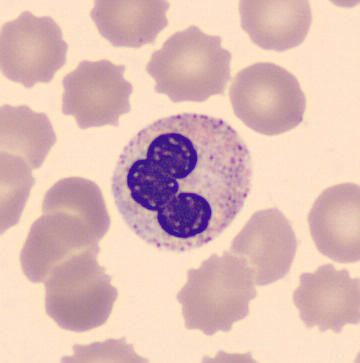

Preparation: Peripheral blood film.

Polymorphonuclear neutrophil.